Bone marrow smear — 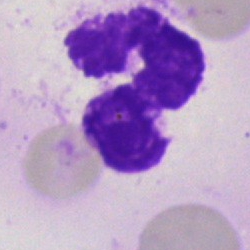 An artefact.